Peripheral blood film: 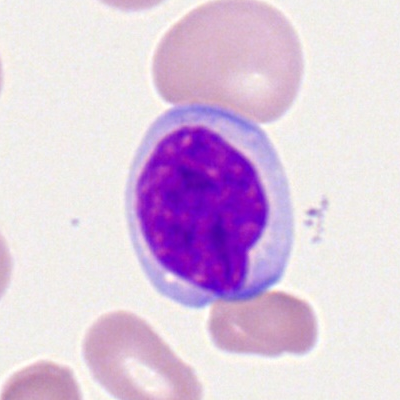
Lymphocyte.